Bone marrow aspirate smear.
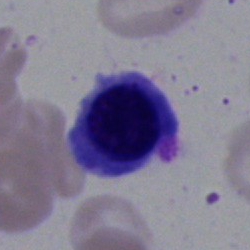Q: Identify the cell.
A: This is an erythroblast.